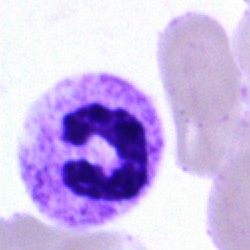
Polymorphonuclear neutrophil.